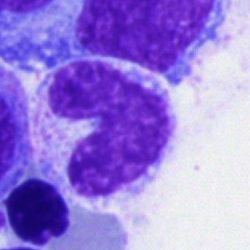Cell type = stab cell.